Peripheral blood smear — 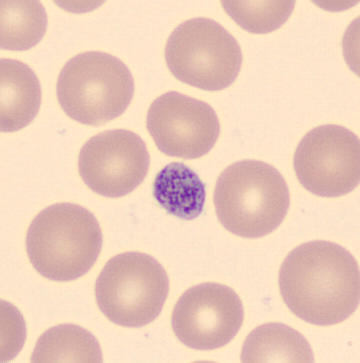 Showing a platelet.